Bone marrow aspirate smear: 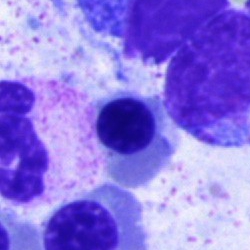 An erythroblast.